Bone marrow smear; 250×250 px
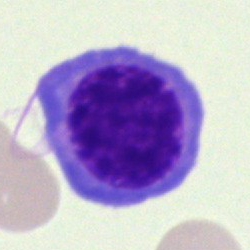 This is an erythroblast.